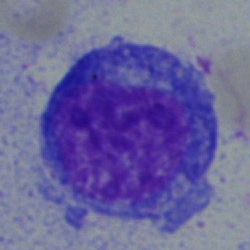Q: What is shown here?
A: Blast.